40× objective, oil immersion · MGG-stained · bone marrow aspirate smear — 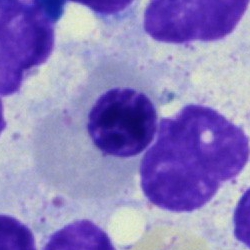
Impression — nucleated red blood cell.